Bone marrow aspirate smear. MGG-stained
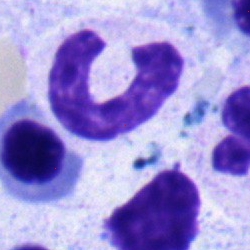 Cell at the center identified as a neutrophil (band).